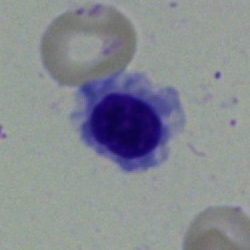 Cell type = nucleated red blood cell.